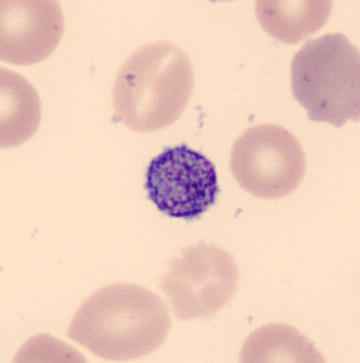Acquisition: Peripheral blood film.
Impression — platelet.